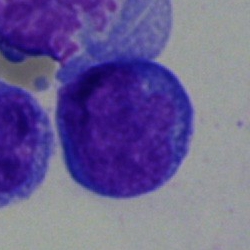Impression → blast cell.